May-Grünwald-Giemsa/Pappenheim stain; bone marrow aspirate smear
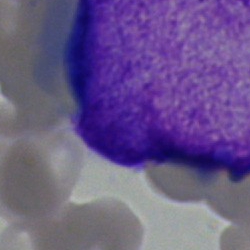Morphological class: blast cell.